Bone marrow aspirate smear · cropped around one cell
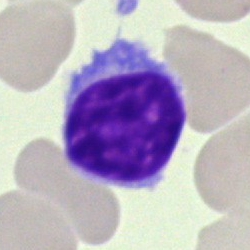
Q: Identify the cell.
A: Lymphocyte.